Bone marrow aspirate smear:
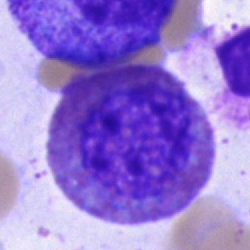The classification is eosinophil.